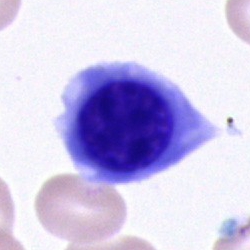
Q: Which cell type is shown here?
A: This is a normoblast.